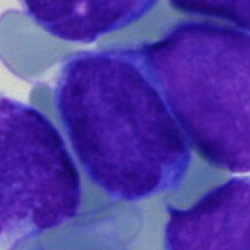 Specimen: bone marrow smear.
Morphological class: blast.